Bone marrow smear.
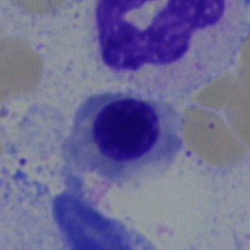 Impression → normoblast.